250×250; bone marrow aspirate smear
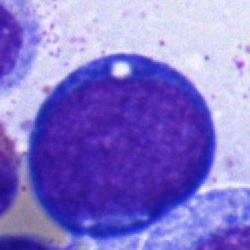Q: Identify the cell.
A: Pronormoblast.